Peripheral blood film · 400×400 px · cell of interest centered in the field:
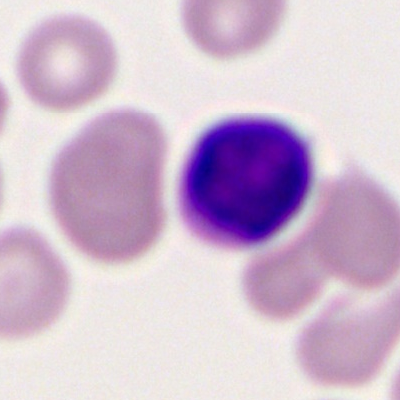 Specimen: peripheral blood smear.
Cell type: lymphocyte.
Lineage: lymphoid.